Bone marrow aspirate smear; single-cell crop:
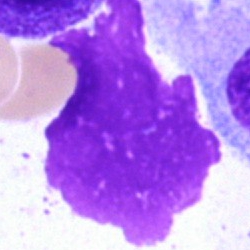Cell — artifact.